Bone marrow aspirate smear · cell of interest centered in the field.
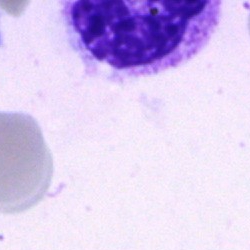
Q: What is the morphological classification of this cell?
A: A segmented neutrophil.